Bone marrow smear.
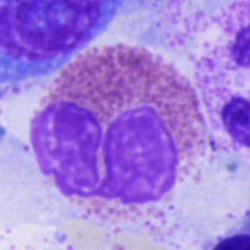
Cell at the center identified as an eosinophil.